Cell of interest centered in the field. Bone marrow aspirate smear:
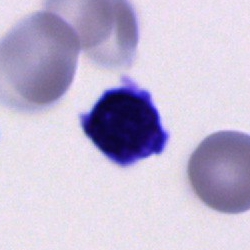

Q: Which cell type is shown here?
A: An unidentifiable cell.